Bone marrow smear · 40× objective, oil immersion · Pappenheim-stained — 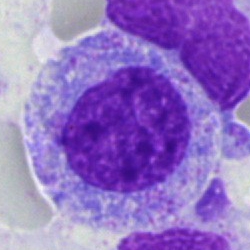Morphological class = myelocyte.